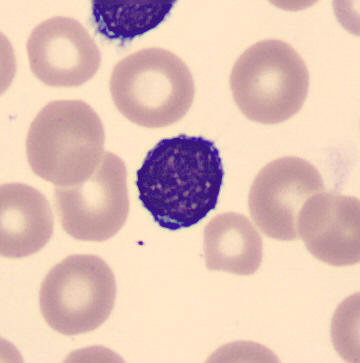
Peripheral blood film · CellaVision DM96.

Q: Identify the cell.
A: A lymphocyte.